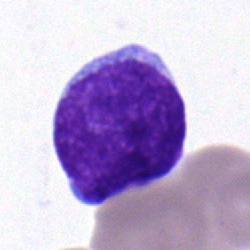
Morphology — blast cell.